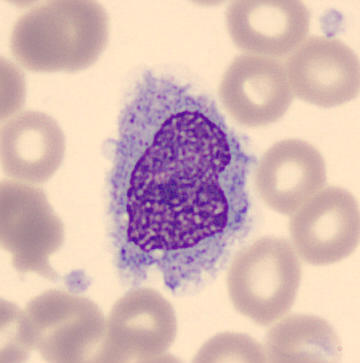 Showing a monocyte.